May Grünwald-Giemsa stain · image size 360×363 · peripheral blood film: 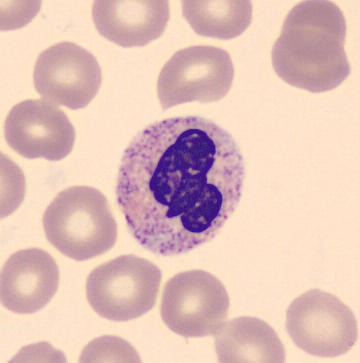

Impression — neutrophil (segmented).